Bone marrow aspirate smear
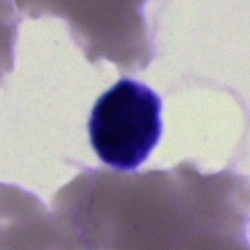Morphology → artefact.